Bone marrow smear; cell of interest centered in the field.
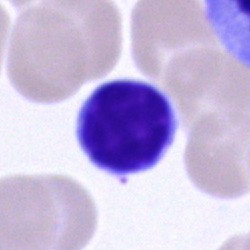 The cell shown is a lymphocyte.